Bone marrow aspirate smear — 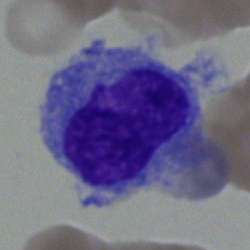Impression → monocyte.